40× objective, oil immersion · 250×250 px · bone marrow aspirate smear: 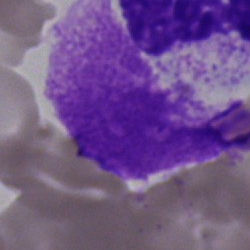Morphology — artefact.